Bone marrow smear · 40× oil immersion
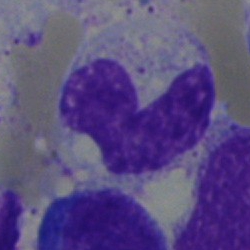
Classification: band-form neutrophil.